250 by 250 pixels. Bone marrow aspirate smear: 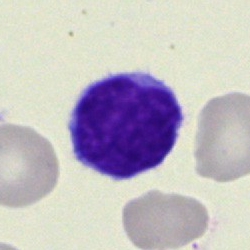

Cell: lymphocyte.